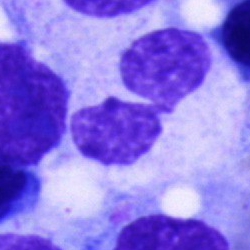

The cell shown is a neutrophil (segmented).